Bone marrow aspirate smear · 250×250 px · single-cell crop.
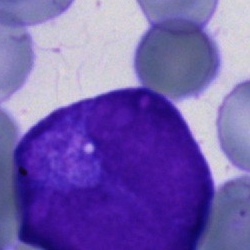

Specimen: bone marrow aspirate smear.
Morphological class: blast cell.